Bone marrow smear. 40× oil immersion — 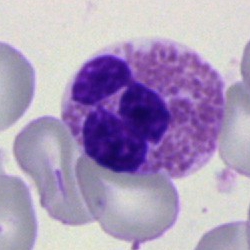 Impression → eosinophilic granulocyte.